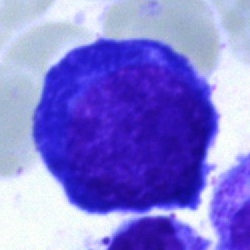Cell — normoblast.